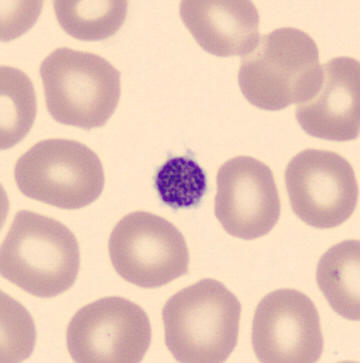Peripheral blood film. Q: What is shown here?
A: This is a thrombocyte.